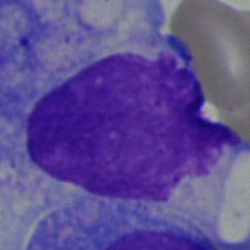
Specimen: bone marrow aspirate smear.
Cell type: monocyte.